Bone marrow smear
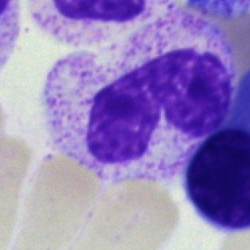
Impression — neutrophil (band).